250 by 250 pixels · bone marrow aspirate smear — 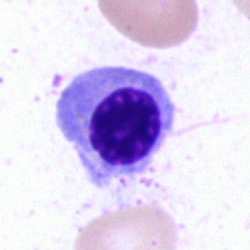

This is a nucleated red blood cell.